Bone marrow aspirate smear: 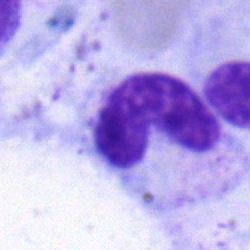
Morphology consistent with a band-form neutrophil.